Bone marrow aspirate smear — 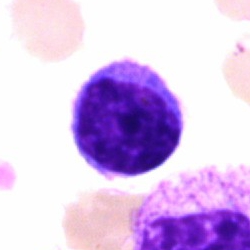
Specimen: bone marrow smear.
Classification: lymphocyte.
Lineage: lymphoid.